Brightfield, 40× oil-immersion objective; bone marrow smear — 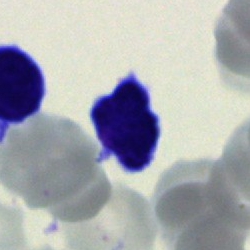

A lymphocyte.